Bone marrow smear · 40× objective, oil immersion:
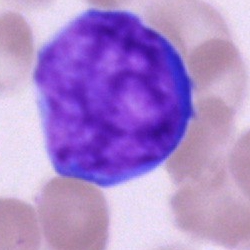Showing a blast.